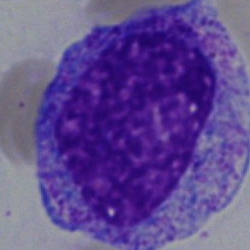

Specimen: bone marrow aspirate smear.
Cell type: progranulocyte.